Bone marrow smear. Brightfield microscopy, 40× oil immersion. May-Grünwald-Giemsa/Pappenheim stain: 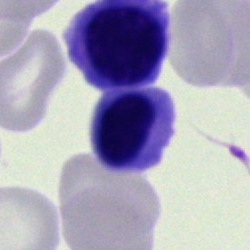

Morphology consistent with a nucleated red blood cell.